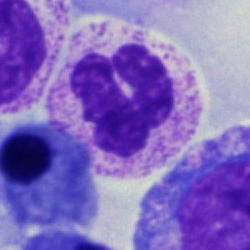Segmented neutrophil.